May-Grünwald-Giemsa/Pappenheim stain. Image size 250×250. Bone marrow smear
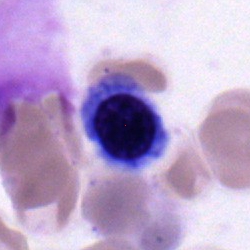

Morphology consistent with a nucleated red cell.